250 by 250 pixels. Bone marrow aspirate smear. Pappenheim-stained: 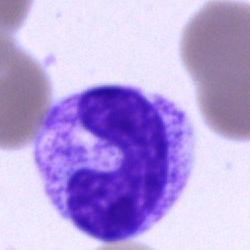

Q: What is shown here?
A: This is a band-form neutrophil.